Field centered on one cell. Bone marrow aspirate smear:
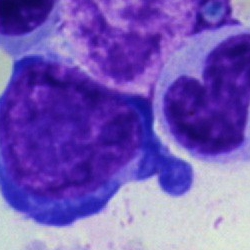 Pronormoblast.